Bone marrow smear; MGG-stained; 40× objective, oil immersion: 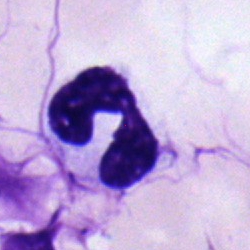 Q: Identify the cell.
A: It is a polymorphonuclear neutrophil.